Bone marrow aspirate smear.
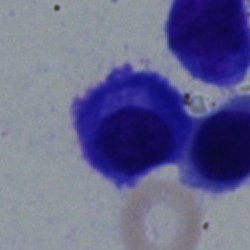
Morphology — plasmacyte.